Bone marrow aspirate smear:
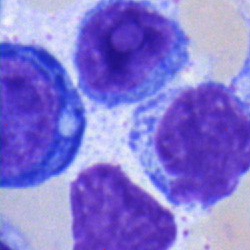Q: What is the morphological classification of this cell?
A: This is an erythroblast.